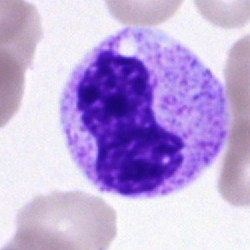
{"cell_type": "stab cell", "lineage": "myeloid"}